Bone marrow aspirate smear.
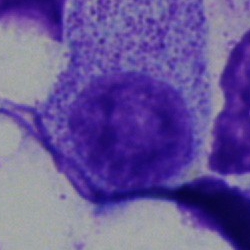Myelocyte.